Peripheral blood smear — 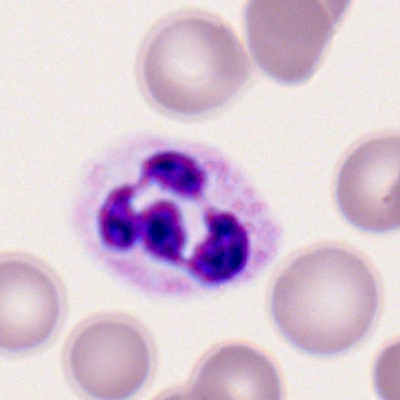

This is a neutrophil (segmented).